Bone marrow aspirate smear: 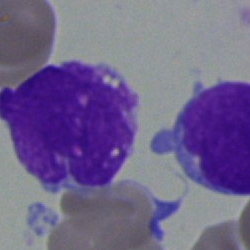
Q: What type of cell is this?
A: Blast.